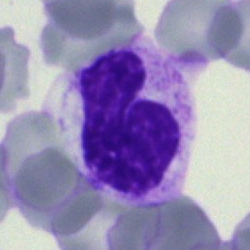 {"cell_type": "artefact"}